Bone marrow smear:
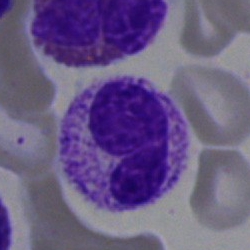 Cell: stab cell.